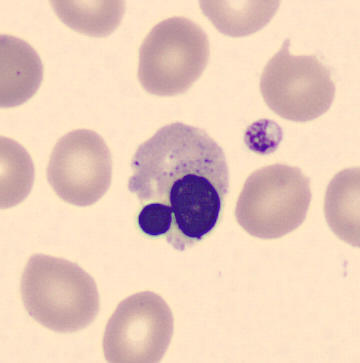 Specimen: peripheral blood smear.
Morphological class: nucleated red blood cell.
Lineage: erythroid.

MGG stain.